Bone marrow smear
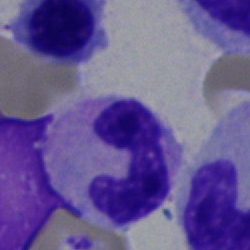Cell = segmented neutrophil.